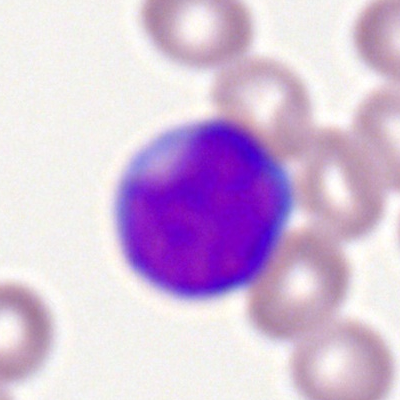Q: What cell is this?
A: Myeloid blast.